Bone marrow smear: 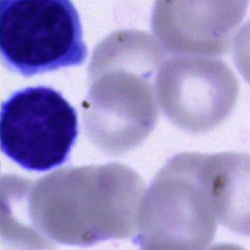
Specimen: bone marrow aspirate smear.
Cell type: lymphocyte.
Lineage: lymphoid.